Single-cell crop. Bone marrow aspirate smear. Image size 250×250 — 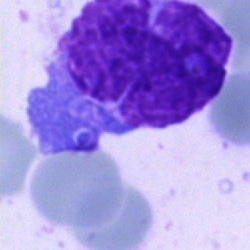A blast cell.